Bone marrow aspirate smear
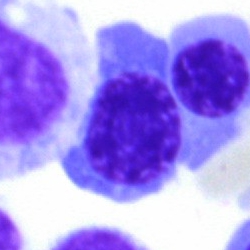 This is a nucleated red cell.